40× objective, oil immersion. Cell of interest centered in the field. Bone marrow smear.
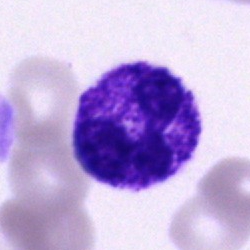{"cell_type": "polymorphonuclear neutrophil", "lineage": "myeloid"}